May-Grünwald-Giemsa stain; bone marrow smear:
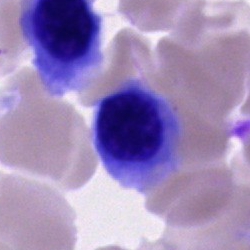Q: What is the morphological classification of this cell?
A: This is a normoblast.